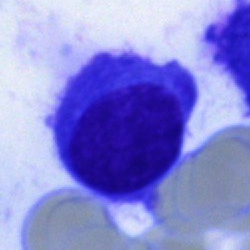 The morphological class is plasma cell.